Bone marrow smear.
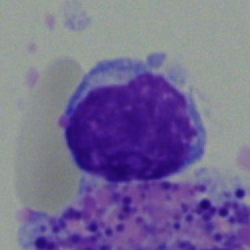 Lymphocyte.